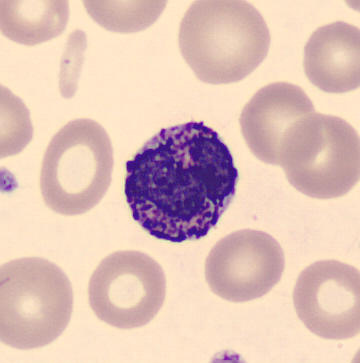

MGG-stained; peripheral blood smear. Morphological class — basophil.